250×250 px · bone marrow smear
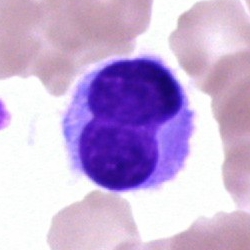 Classification: hairy cell.